Bone marrow aspirate smear: 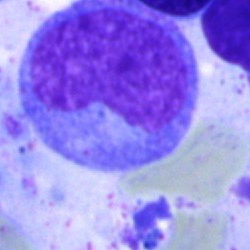Cell: metamyelocyte.